Bone marrow aspirate smear
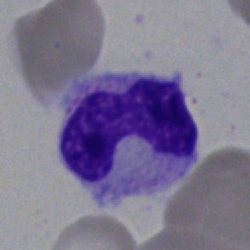The cell shown is a band neutrophil.